Bone marrow aspirate smear. 40× objective, oil immersion:
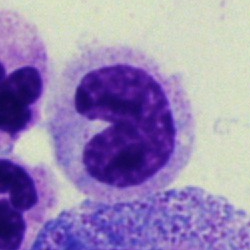 Showing a neutrophil (band).